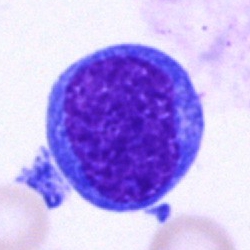 Morphological class = blast cell.